Bone marrow aspirate smear
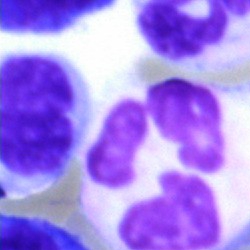
Cell at the center identified as an artifact.